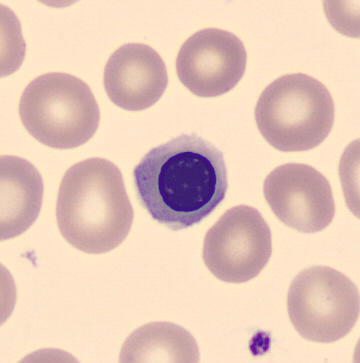

Q: Identify the cell.
A: A nucleated red blood cell.